Bone marrow aspirate smear. 250×250:
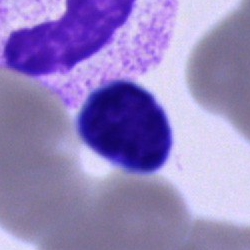
The morphological class is unidentifiable cell.